250×250 px · bone marrow smear:
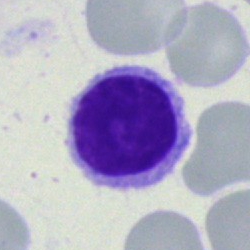 A lymphocyte.